Bone marrow aspirate smear:
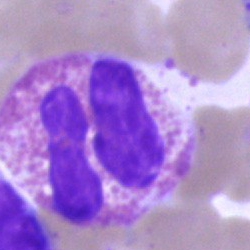
Classification: eosinophil.